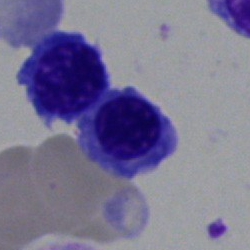 Q: What is the morphological classification of this cell?
A: This is a nucleated red cell.